Bone marrow smear
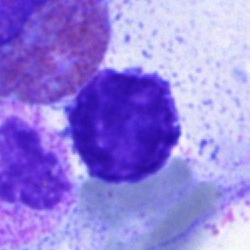
A lymphocyte.